Bone marrow smear
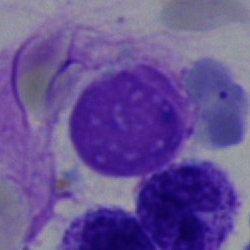
Specimen: bone marrow smear.
Cell: artifact.